40× oil immersion · bone marrow smear: 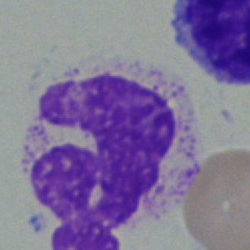Polymorphonuclear neutrophil.